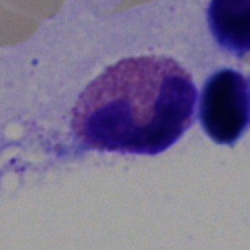Morphological class: eosinophil.